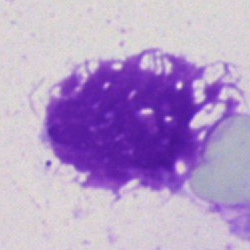
{"cell_type": "artefact"}